May-Grünwald-Giemsa/Pappenheim stain · bone marrow aspirate smear — 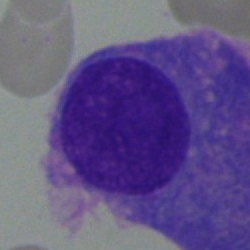
Morphology → plasmacyte.